Image size 250×250. Bone marrow aspirate smear
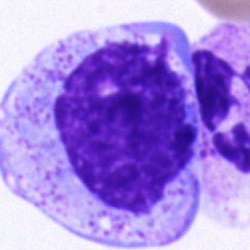

Q: What type of cell is this?
A: Promyelocyte.